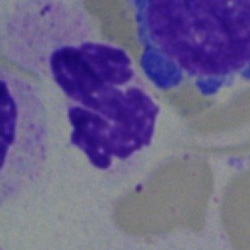 Q: What type of cell is this?
A: This is a polymorphonuclear neutrophil.